250×250 px · MGG-stained · bone marrow smear
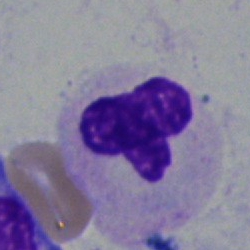Q: What type of cell is this?
A: It is a neutrophil (segmented).